Bone marrow aspirate smear; image size 250×250 — 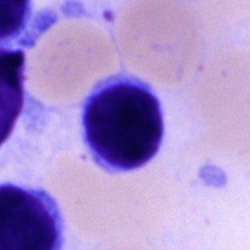 Morphology consistent with a lymphocyte.